40× oil immersion. May-Grünwald-Giemsa/Pappenheim stain. Bone marrow smear
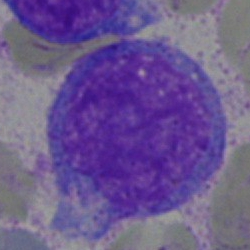
Showing a blast cell.